Bone marrow smear: 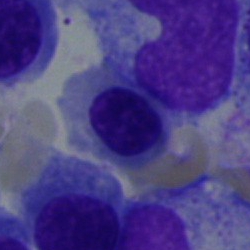

Specimen: bone marrow smear.
Classification: nucleated red cell.
Lineage: erythroid.